40× oil immersion. Bone marrow smear:
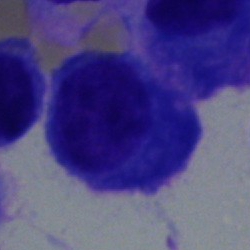
Morphology — plasmacyte.